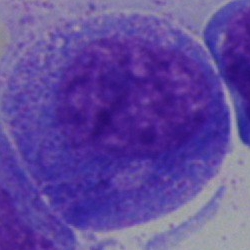
Classification: promyelocyte.